Cell of interest centered in the field · bone marrow smear
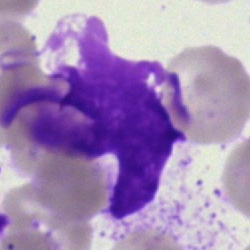
This is an artifact.